Bone marrow aspirate smear; brightfield microscopy, 40× oil immersion; field centered on one cell.
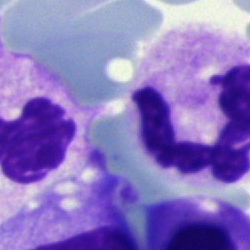Q: What is shown here?
A: It is an artefact.